Bone marrow aspirate smear.
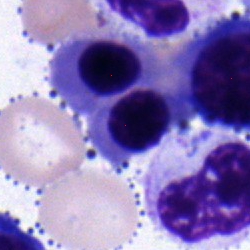

An erythroblast.